Bone marrow aspirate smear: 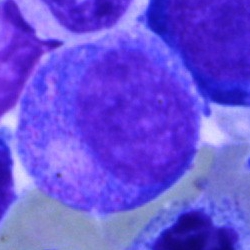Q: What is shown here?
A: Progranulocyte.